Bone marrow smear: 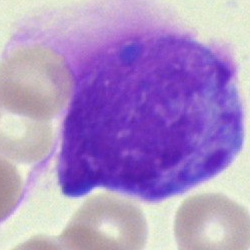
Classification = artefact.